Field centered on one cell; bone marrow smear:
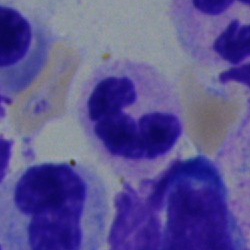 Showing a segmented neutrophil.